Cell of interest centered in the field; bone marrow aspirate smear
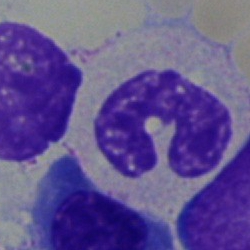
The classification is band-form neutrophil.